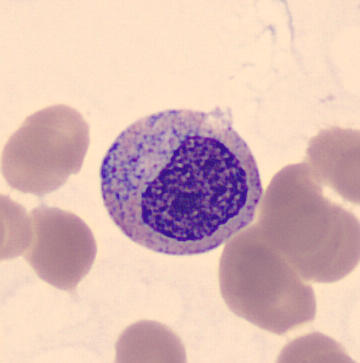Image: CellaVision DM96 digital cell image · peripheral blood film.

A myelocyte.